Peripheral blood smear.
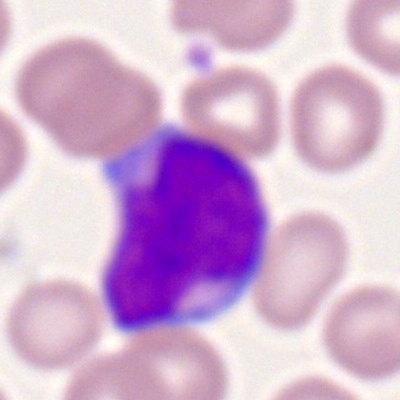Morphological class = myeloid blast.